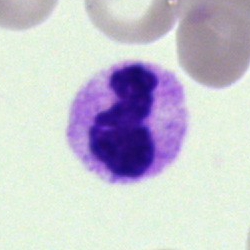

Polymorphonuclear neutrophil.